May-Grünwald-Giemsa/Pappenheim stain; bone marrow smear; field centered on one cell
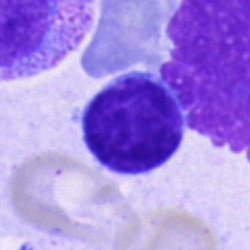

Specimen: bone marrow smear.
Classification: lymphocyte.
Lineage: lymphoid.